Peripheral blood smear: 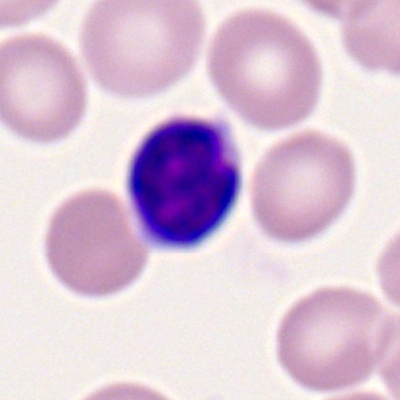
Impression — typical lymphocyte.